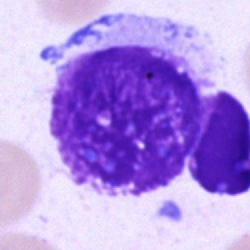
Specimen: bone marrow smear.
Cell: blast cell.